Bone marrow smear
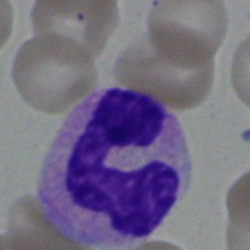
The morphological class is band neutrophil.